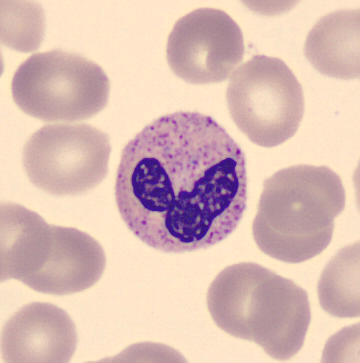 Stab cell. Acquisition: Peripheral blood smear. MGG stain.